MGG-stained; 40× objective, oil immersion; bone marrow aspirate smear
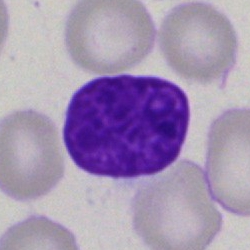 Specimen: bone marrow smear.
Cell type: artifact.